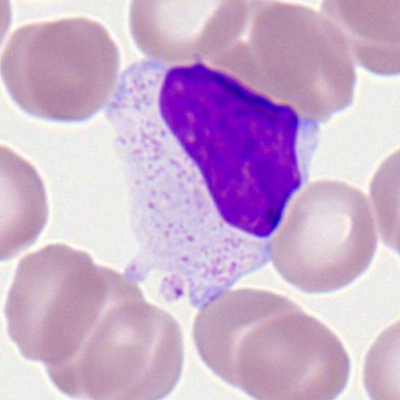Cell at the center identified as a typical lymphocyte.